Bone marrow aspirate smear; 40× oil immersion: 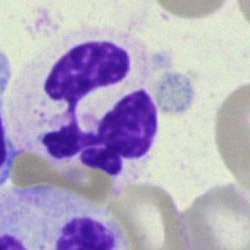The morphological class is segmented neutrophil.